Cropped around one cell; bone marrow smear:
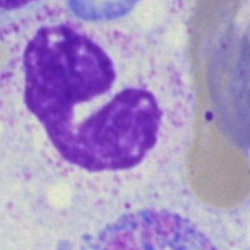 This is a polymorphonuclear neutrophil.